Image size 250×250. Bone marrow aspirate smear — 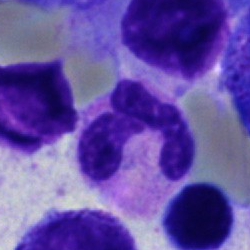Q: What cell is this?
A: This is a neutrophil (band).